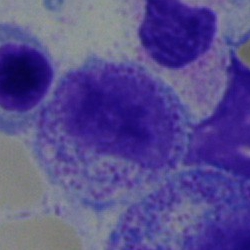
Q: What is the morphological classification of this cell?
A: This is a myelocyte.